Peripheral blood film:
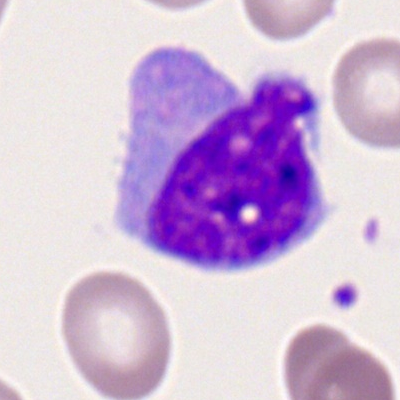Specimen: peripheral blood smear.
Morphological class: monocyte.